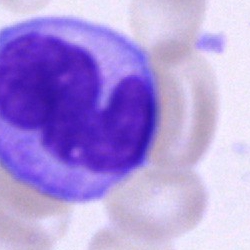Morphological class: monocyte.